Bone marrow smear.
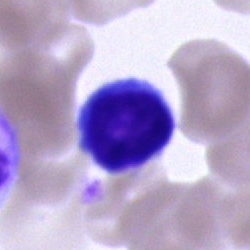

{"cell_type": "lymphocyte"}